Bone marrow smear:
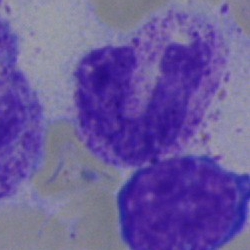Impression → stab cell.